400×400; peripheral blood smear — 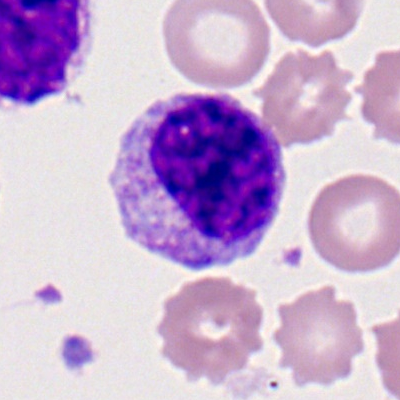

Morphology consistent with a metamyelocyte.